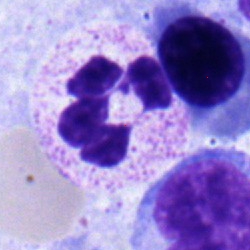

Impression — lymphocyte.